40× objective, oil immersion; cropped around one cell; bone marrow aspirate smear.
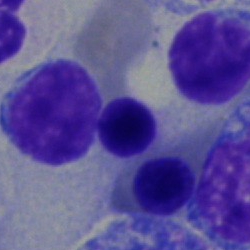Morphology consistent with an erythroblast.